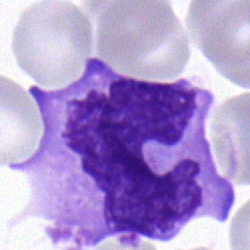 Morphology consistent with a lymphocyte.